Bone marrow aspirate smear; cropped around one cell; 40× oil immersion:
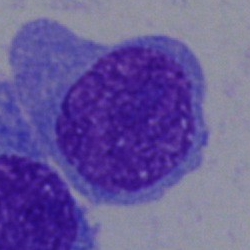
Showing a plasmacyte.